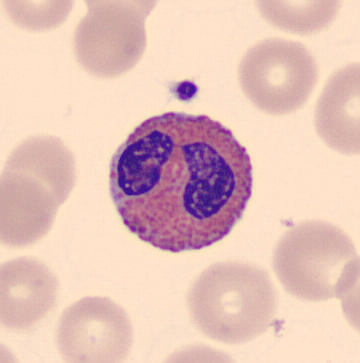Identified as an eosinophilic granulocyte.
Preparation: CellaVision DM96 digital cell image · peripheral blood film.